Peripheral blood smear.
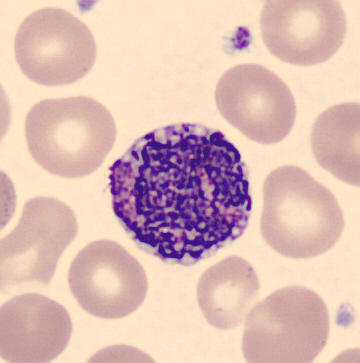 Morphology — basophilic granulocyte.